May-Grünwald-Giemsa/Pappenheim stain · bone marrow smear: 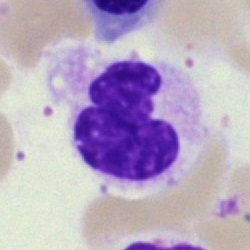

Classification — polymorphonuclear neutrophil.